Cropped around one cell. Bone marrow aspirate smear — 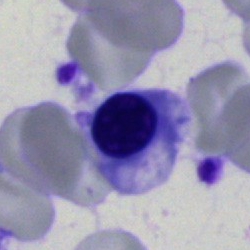The cell shown is a normoblast.